Bone marrow smear:
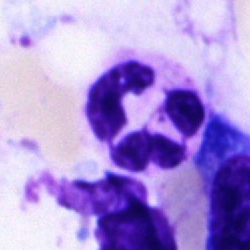Specimen: bone marrow smear.
Classification: segmented neutrophil.
Lineage: myeloid.